Bone marrow smear · 250×250:
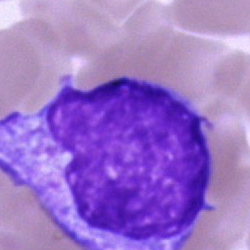 Showing an unidentifiable cell.